Bone marrow smear. Brightfield, 40× oil-immersion objective:
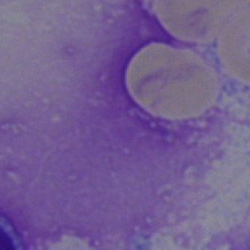
Artifact.